Brightfield, 40× oil-immersion objective. Pappenheim-stained. Bone marrow aspirate smear
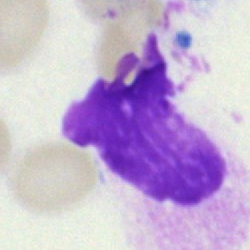 Classification — artifact.